Brightfield, 40× oil-immersion objective; 250×250; bone marrow aspirate smear
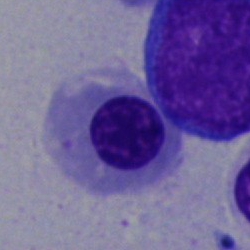 Impression → erythroblast.